Bone marrow smear · field centered on one cell: 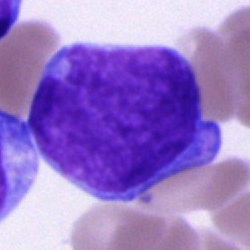
Cell type: blast.